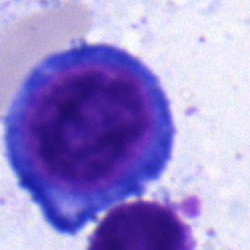

Q: Which cell type is shown here?
A: It is a pronormoblast.